Cropped around one cell; bone marrow smear; May-Grünwald-Giemsa/Pappenheim stain: 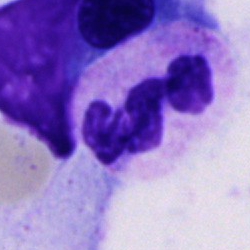
Neutrophil (segmented).